Bone marrow smear · MGG-stained — 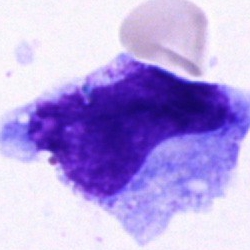Morphology consistent with a progranulocyte.